40× objective, oil immersion. Bone marrow smear: 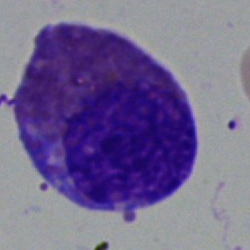
Q: What type of cell is this?
A: This is an eosinophilic granulocyte.